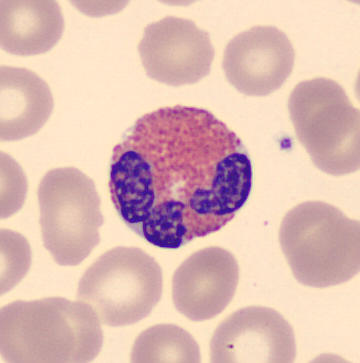
Image: 360×363 px · peripheral blood film. Eosinophil.